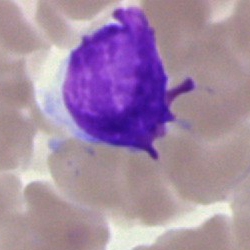
Cell = artifact.